Bone marrow smear · field centered on one cell: 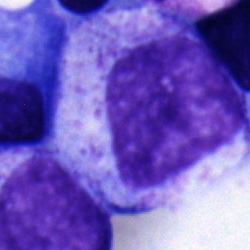

Classification = myelocyte.